Peripheral blood smear:
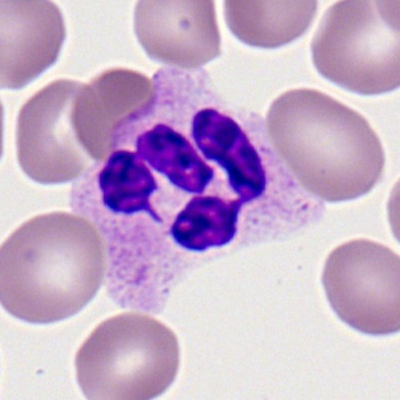Classification = polymorphonuclear neutrophil.